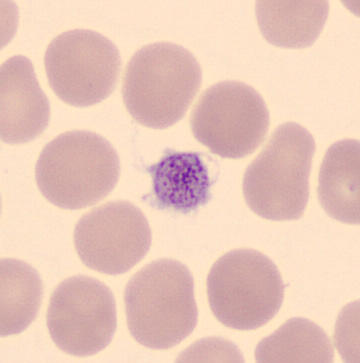
Peripheral blood film.
Identified as a platelet.